40× oil immersion · bone marrow aspirate smear · single-cell crop
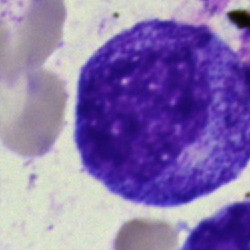 Cell at the center identified as a progranulocyte.